Imaged on a CellaVision DM96 analyser · peripheral blood film — 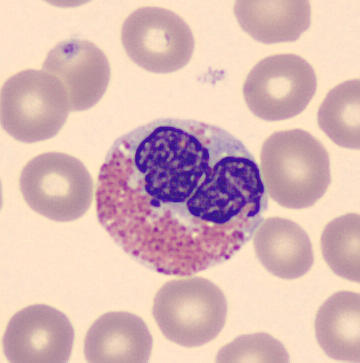
The cell is eosinophilic granulocyte.